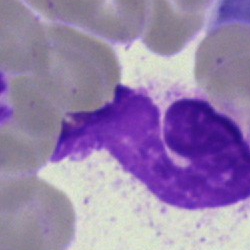Bone marrow smear showing an artifact.